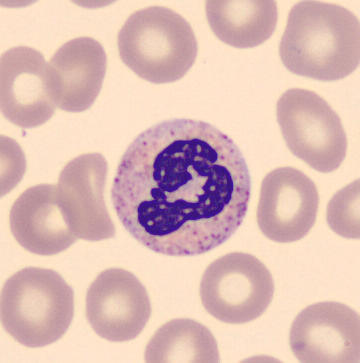

A polymorphonuclear neutrophil.

Preparation: Peripheral blood film. MGG-stained.